Bone marrow smear
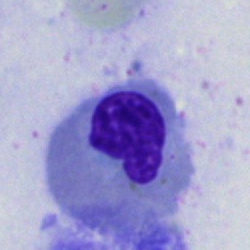
Morphology consistent with a nucleated red blood cell.